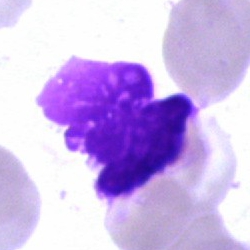

Morphology — artifact.